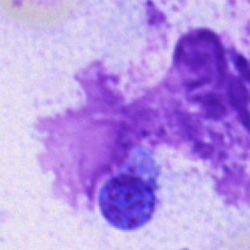
Specimen: bone marrow smear.
Cell: artifact.